Bone marrow aspirate smear; 250 by 250 pixels: 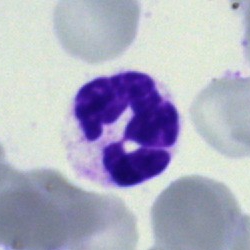 Morphological class = polymorphonuclear neutrophil.